Bone marrow aspirate smear; image size 250×250; May-Grünwald-Giemsa stain — 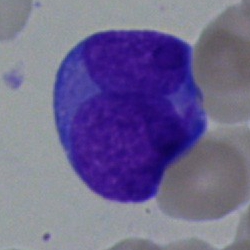Q: Identify the cell.
A: This is a blast cell.